Bone marrow aspirate smear — 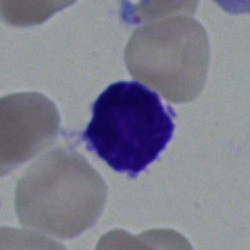

{"cell_type": "lymphocyte", "lineage": "lymphoid"}